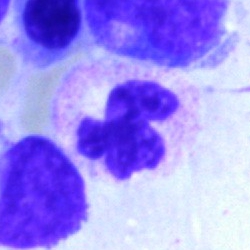

Bone marrow aspirate smear, cell at the center — neutrophil (segmented).